40× oil immersion · bone marrow aspirate smear
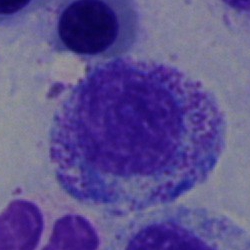Q: Identify the cell.
A: Progranulocyte.